Single-cell crop. Bone marrow aspirate smear.
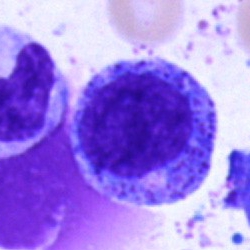
The classification is progranulocyte.